Peripheral blood film; cell of interest centered in the field.
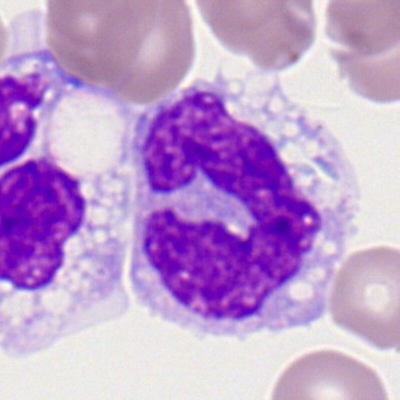
Morphology → monocyte.